Brightfield, 40× oil-immersion objective · bone marrow smear · field centered on one cell:
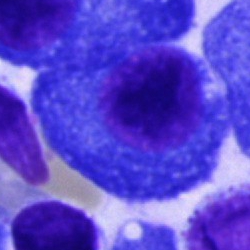

Specimen: bone marrow smear.
Cell type: plasmacyte.
Lineage: lymphoid.